Bone marrow smear
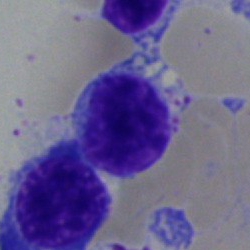
Specimen: bone marrow smear.
Morphological class: lymphocyte.
Lineage: lymphoid.